Peripheral blood film.
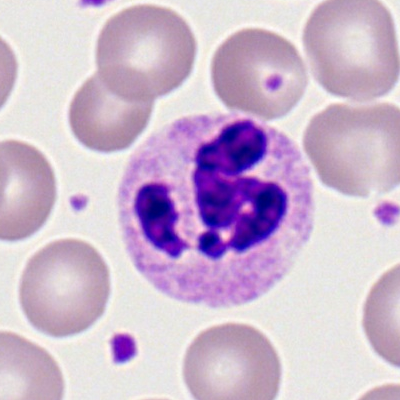Polymorphonuclear neutrophil.